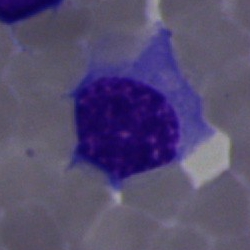

Morphological class: normoblast.